Bone marrow aspirate smear
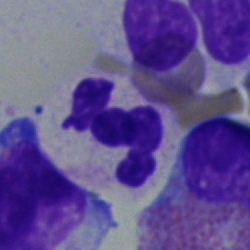

This is a segmented neutrophil.